Peripheral blood smear:
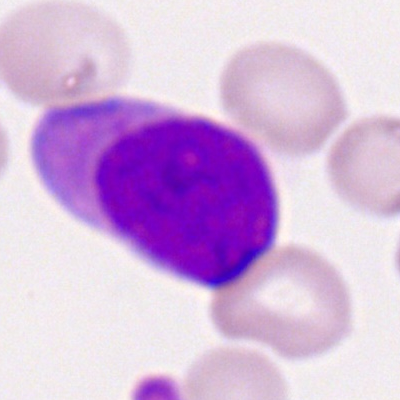
Myeloblast.